Bone marrow aspirate smear
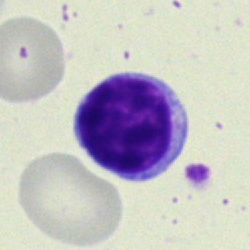
Cell: lymphocyte.